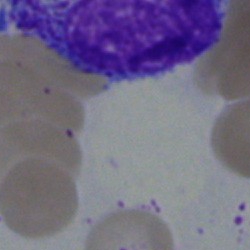
Cell at the center identified as an artefact.